Bone marrow smear: 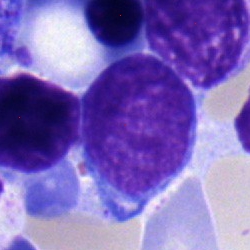 Specimen: bone marrow aspirate smear.
Morphological class: blast cell.